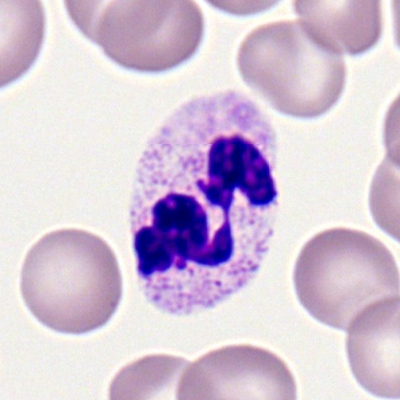

Specimen: peripheral blood smear.
Cell type: neutrophil (segmented).